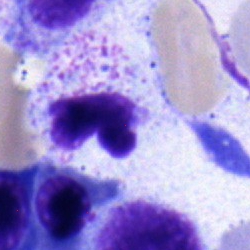 This is a segmented neutrophil.